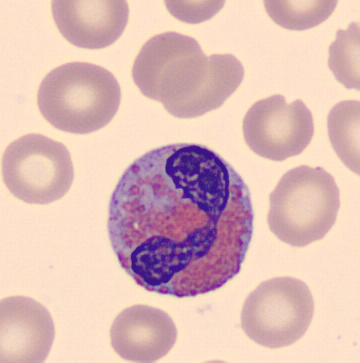 Peripheral blood smear.
Q: What is the morphological classification of this cell?
A: Eosinophilic granulocyte.